Bone marrow smear.
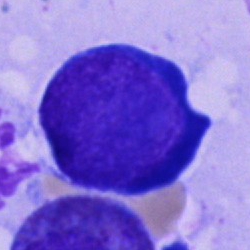

Q: Which cell type is shown here?
A: Proerythroblast.